Bone marrow smear
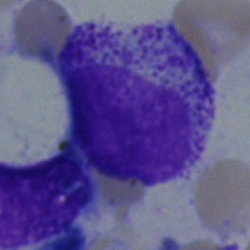Specimen: bone marrow smear.
Morphological class: myelocyte.